Bone marrow aspirate smear; field centered on one cell: 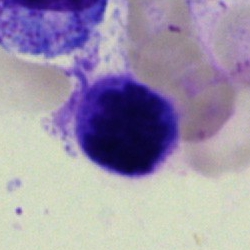The cell type is lymphocyte.